Peripheral blood film; cell of interest centered in the field; image size 360×363: 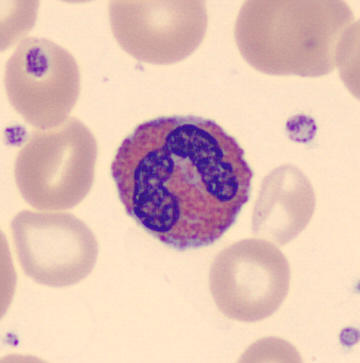

Showing an eosinophilic granulocyte.